Bone marrow aspirate smear · brightfield, 40× oil-immersion objective: 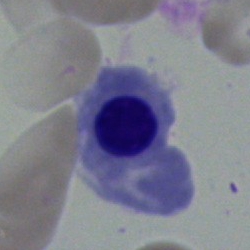
Impression — nucleated red cell.